Bone marrow aspirate smear — 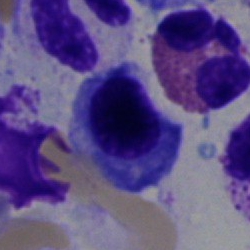
Q: Which cell type is shown here?
A: An erythroblast.